Brightfield microscopy, 40× oil immersion · bone marrow aspirate smear
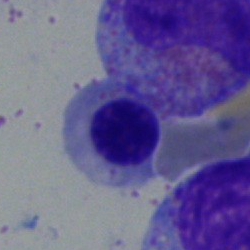
{"cell_type": "nucleated red blood cell", "lineage": "erythroid"}